Bone marrow smear
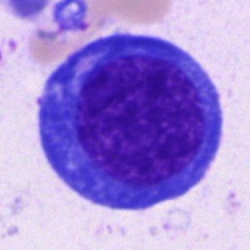Cell type = normoblast.